Bone marrow smear
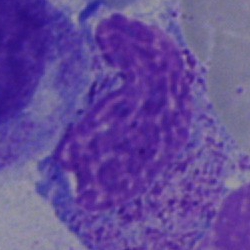

Specimen: bone marrow smear.
Cell type: artifact.